Peripheral blood smear: 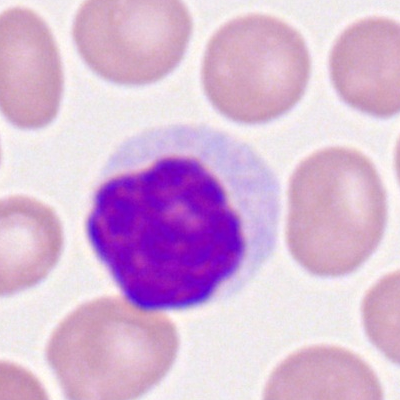 Impression → typical lymphocyte.